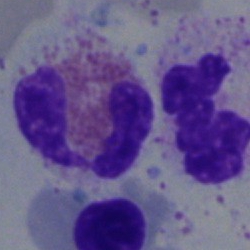

An eosinophilic granulocyte on a bone marrow smear.